Peripheral blood smear
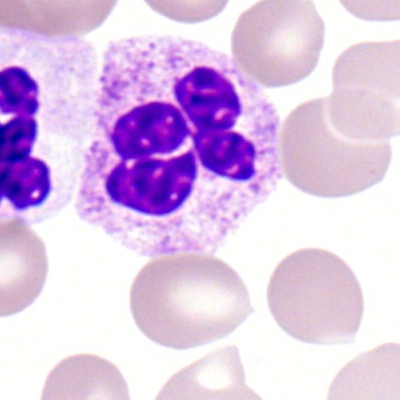 The cell is neutrophil (segmented).